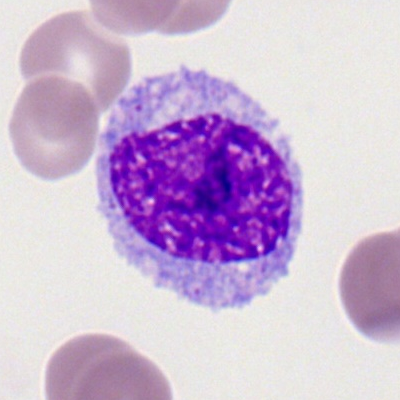
Impression — monocyte.